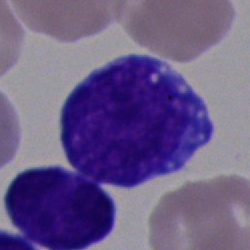

Morphological class = blast.